Bone marrow aspirate smear.
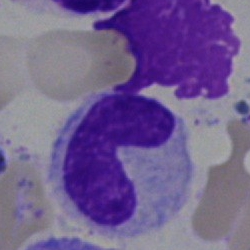

Q: What is shown here?
A: It is a stab cell.